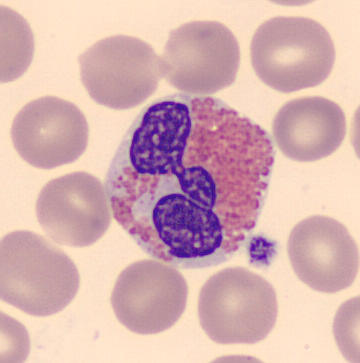Image: Peripheral blood smear.
An eosinophilic granulocyte.